Single-cell crop · peripheral blood film.
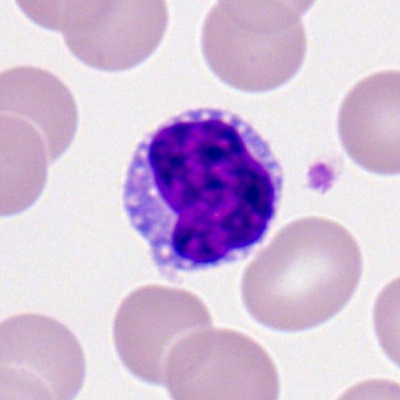

The morphological class is lymphocyte.